Bone marrow aspirate smear; cell of interest centered in the field
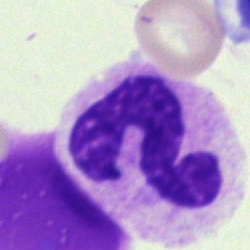 Q: What cell is this?
A: A segmented neutrophil.